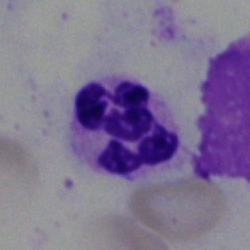Classification — segmented neutrophil.